40× oil immersion; bone marrow aspirate smear.
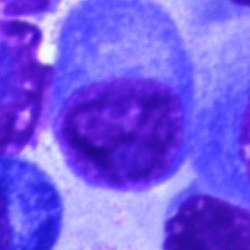Q: What is the morphological classification of this cell?
A: This is a plasma cell.